Bone marrow aspirate smear. Single-cell crop — 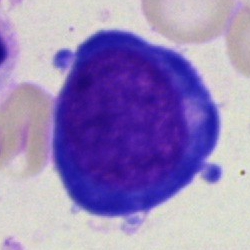Specimen: bone marrow smear.
Cell type: proerythroblast.